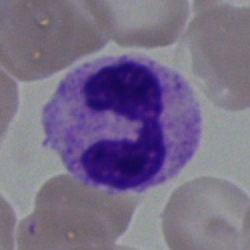
Q: What is shown here?
A: This is a segmented neutrophil.